Bone marrow aspirate smear.
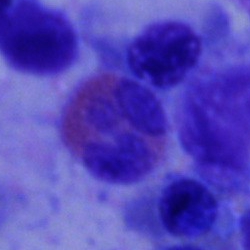Morphological class = eosinophilic granulocyte.